Bone marrow smear:
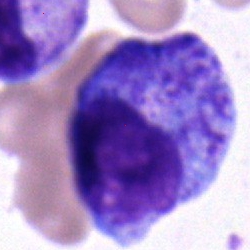 Q: Identify the cell.
A: A promyelocyte.